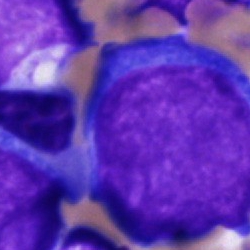Cell at the center identified as a blast.